Bone marrow smear
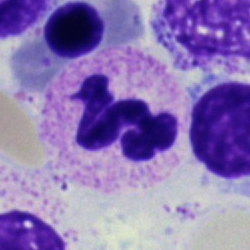Specimen: bone marrow smear.
Classification: neutrophil (segmented).
Lineage: myeloid.